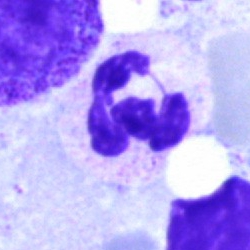 Cell at the center identified as a neutrophil (segmented).